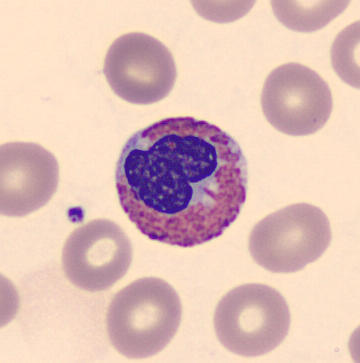 Q: What is this?
A: It is an eosinophil.